Bone marrow aspirate smear:
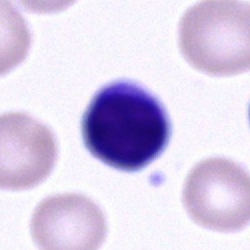Showing a lymphocyte.